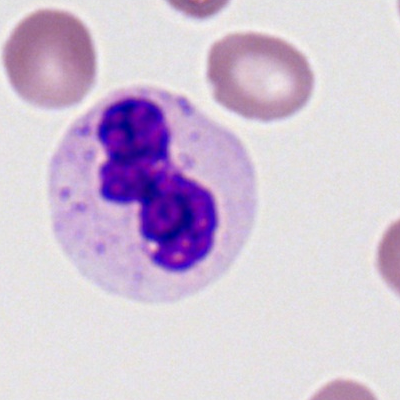 Morphology consistent with a neutrophil (segmented).